Field centered on one cell. Bone marrow smear. 40× objective, oil immersion:
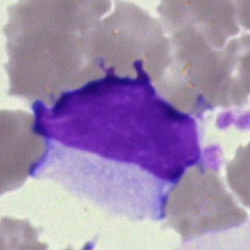
Classification = artefact.